Bone marrow smear — 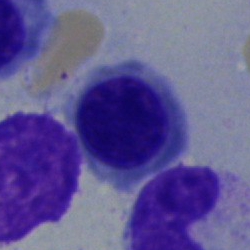
Cell type = erythroblast.